Bone marrow aspirate smear — 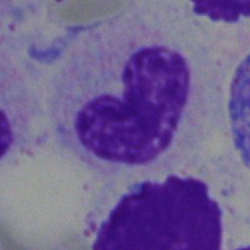

Q: Which cell type is shown here?
A: Neutrophil (band).